Peripheral blood smear.
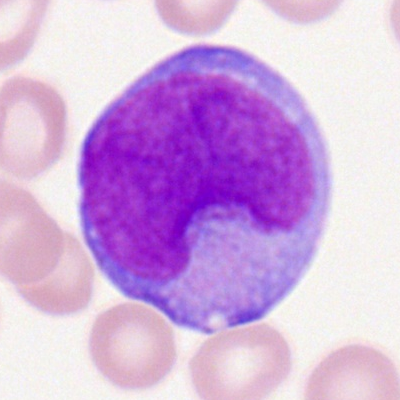
The morphological class is myeloblast.